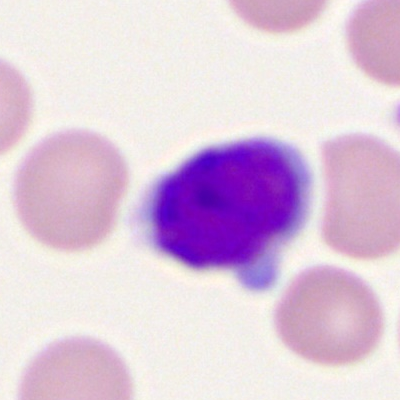
The cell shown is a typical lymphocyte.